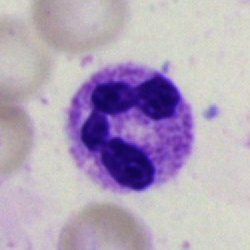Impression — neutrophil (segmented).